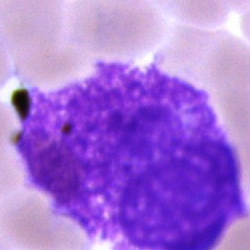 An artefact on a bone marrow smear.